Bone marrow smear.
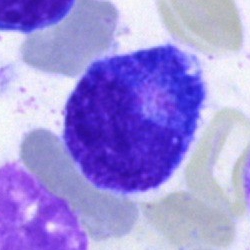
Q: What is the morphological classification of this cell?
A: Promyelocyte.